Bone marrow smear · MGG-stained: 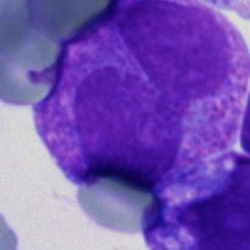
Cell type = blast.